Peripheral blood film · 100× oil immersion, 14.14 px/µm:
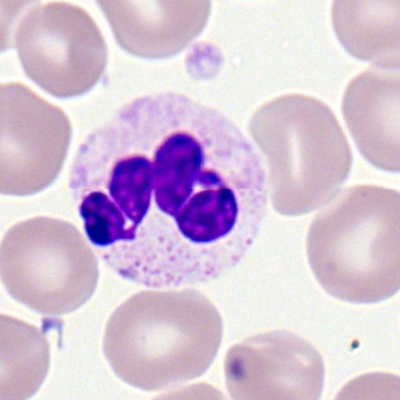A polymorphonuclear neutrophil.